250×250 px. May-Grünwald-Giemsa/Pappenheim stain. Bone marrow aspirate smear:
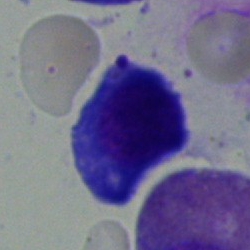 Morphological class = nucleated red cell.